Bone marrow smear. 250×250. MGG-stained: 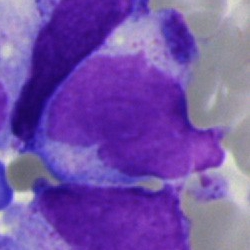

Classification — blast.